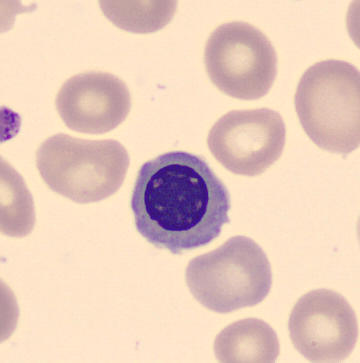

The cell shown is a normoblast.

Preparation: Peripheral blood smear.